Bone marrow smear:
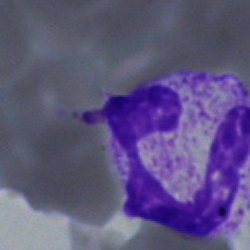 The cell shown is a neutrophil (segmented).